Peripheral blood smear. Romanowsky-type stain:
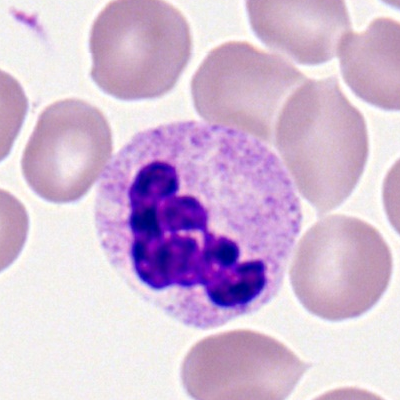 Morphology consistent with a segmented neutrophil.